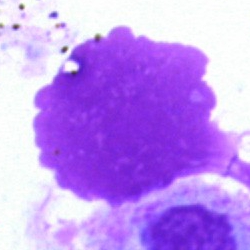

An artifact.